Cropped around one cell. Bone marrow smear
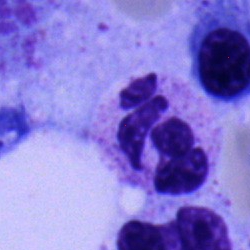
The cell shown is a neutrophil (segmented).